Peripheral blood film. 400×400. Romanowsky-stained — 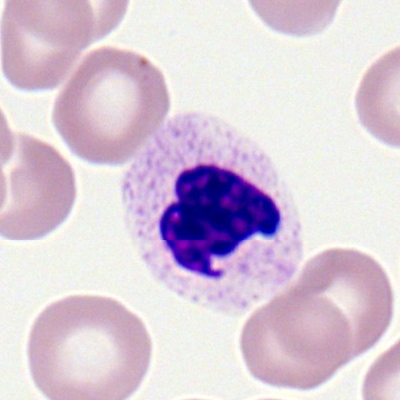

Q: What is the morphological classification of this cell?
A: It is a neutrophil (segmented).